Bone marrow aspirate smear · May-Grünwald-Giemsa stain.
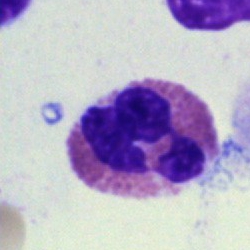
Impression → eosinophil.